Bone marrow smear; 250×250 px — 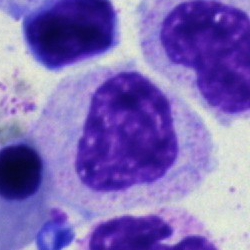Showing a myelocyte.